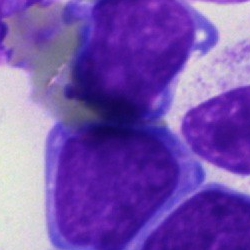Cell — blast.